Romanowsky-type stain · peripheral blood film · cropped around one cell: 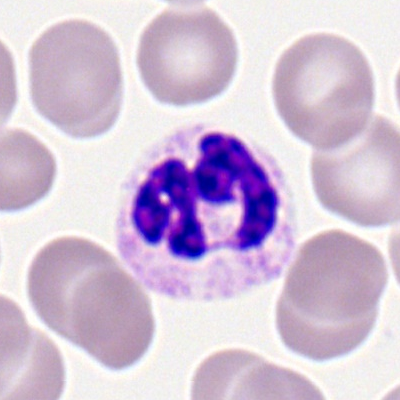
Morphology → segmented neutrophil.